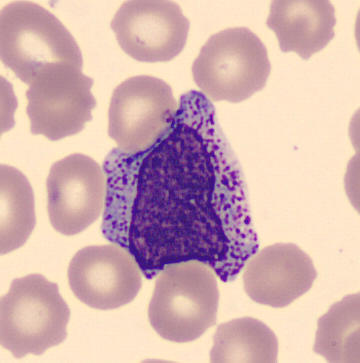

Acquisition: Peripheral blood smear. Cell of interest centered in the field.
Morphological class — myelocyte.